Bone marrow aspirate smear; cell of interest centered in the field
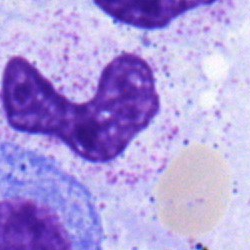

Specimen: bone marrow aspirate smear.
Classification: band neutrophil.